Bone marrow aspirate smear: 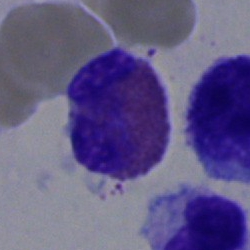

Morphology consistent with an eosinophilic granulocyte.